Bone marrow aspirate smear — 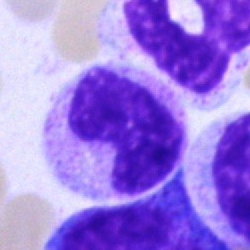
Q: Identify the cell.
A: A metamyelocyte.